250×250 px · bone marrow aspirate smear.
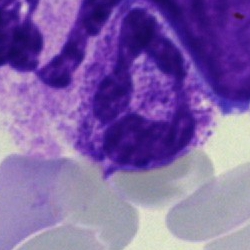 Classification — neutrophil (segmented).